Bone marrow aspirate smear — 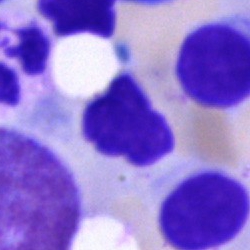

Impression → artefact.